Bone marrow aspirate smear — 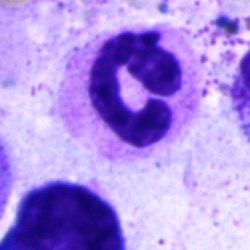

The cell shown is a segmented neutrophil.